Bone marrow smear
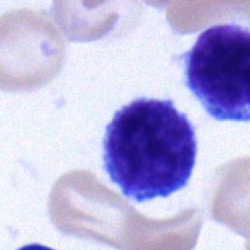Showing a lymphocyte.